Bone marrow aspirate smear
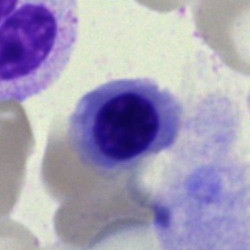 {"cell_type": "normoblast", "lineage": "erythroid"}